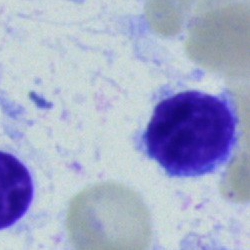
Morphology — lymphocyte.